Bone marrow aspirate smear; 250×250
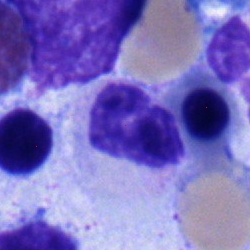 A neutrophil (band).